Bone marrow smear — 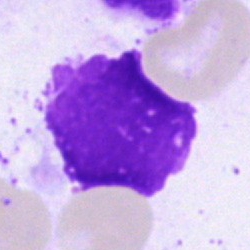

Morphology consistent with an artifact.